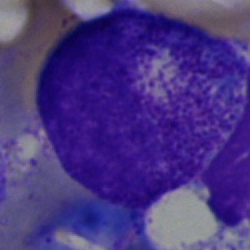

Classification = myelocyte.